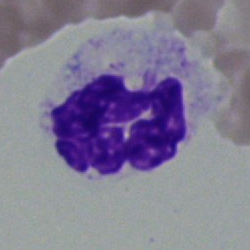Specimen: bone marrow smear.
Morphological class: segmented neutrophil.